Bone marrow smear · 40× objective, oil immersion · single-cell crop — 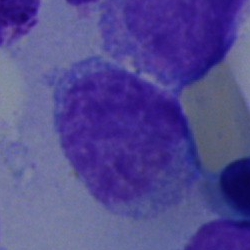Morphological class = lymphocyte.